Bone marrow aspirate smear.
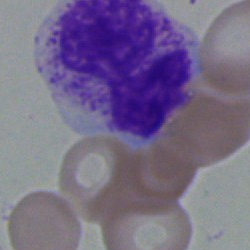 The morphological class is polymorphonuclear neutrophil.